Bone marrow aspirate smear.
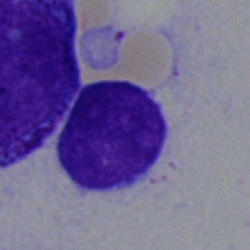
The cell is lymphocyte.